Bone marrow smear; brightfield, 40× oil-immersion objective; cropped around one cell:
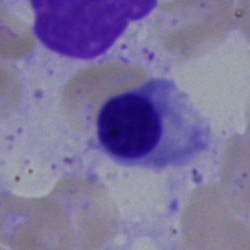The classification is normoblast.